250 by 250 pixels; bone marrow aspirate smear; brightfield, 40× oil-immersion objective:
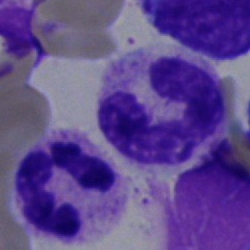{"cell_type": "segmented neutrophil"}